Bone marrow smear — 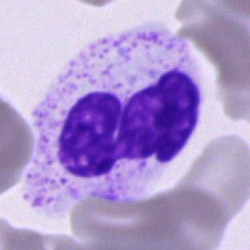

Morphology consistent with a polymorphonuclear neutrophil.